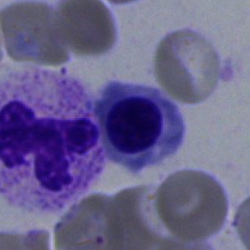Cell: nucleated red cell.